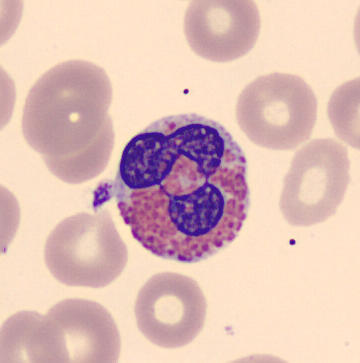 Acquisition: Peripheral blood film. The cell shown is an eosinophilic granulocyte.